Bone marrow aspirate smear. 250 by 250 pixels
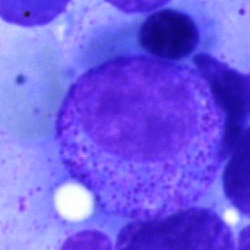Morphological class: myelocyte.